Bone marrow aspirate smear — 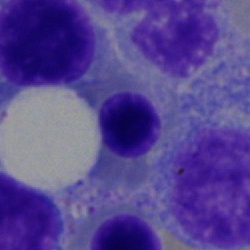
The cell is nucleated red cell.